Bone marrow aspirate smear. 250×250: 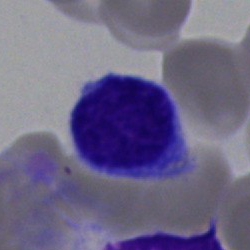
A lymphocyte.